100× oil immersion. Peripheral blood smear: 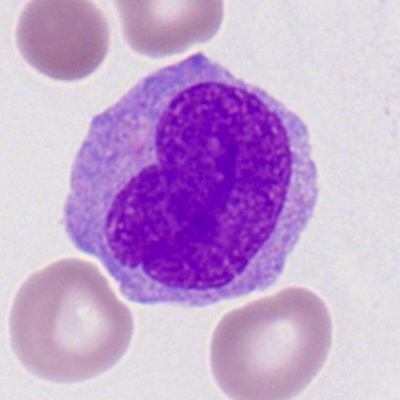
The classification is myeloid blast.